Bone marrow smear
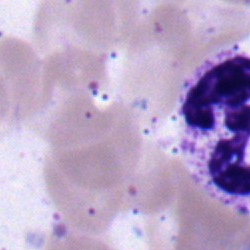
The cell type is polymorphonuclear neutrophil.